250×250; bone marrow aspirate smear; brightfield, 40× oil-immersion objective:
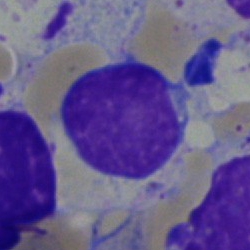
Q: What is shown here?
A: A lymphocyte.